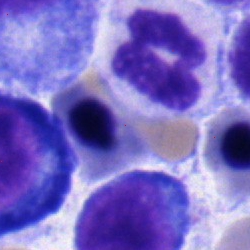 Bone marrow smear showing a normoblast.